250×250 · bone marrow aspirate smear · 40× objective, oil immersion.
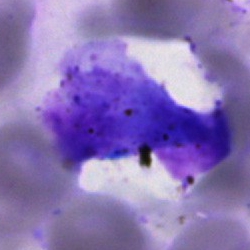
Specimen: bone marrow smear.
Cell type: artifact.